Bone marrow smear
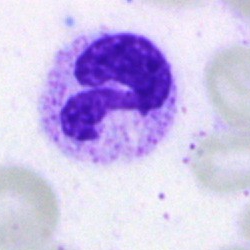
{"cell_type": "segmented neutrophil"}